Bone marrow aspirate smear · May-Grünwald-Giemsa stain · 250×250
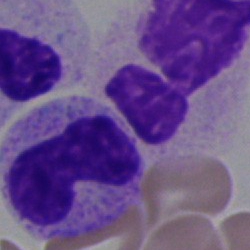

Morphological class = band neutrophil.